Bone marrow aspirate smear. May-Grünwald-Giemsa stain.
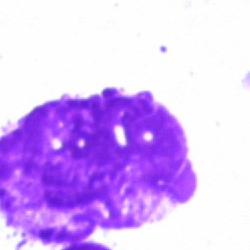The cell shown is an artifact.